Bone marrow smear:
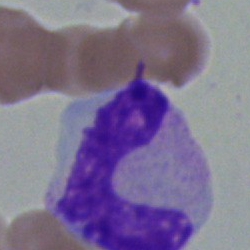

The cell shown is a neutrophil (band).